Peripheral blood smear.
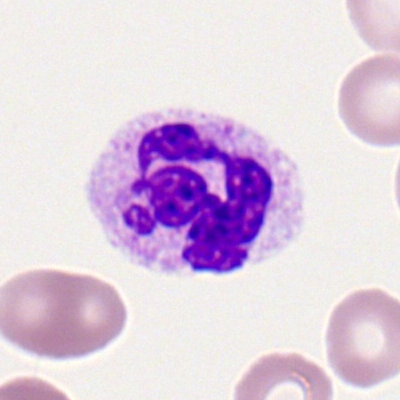

Segmented neutrophil.